Brightfield, 40× oil-immersion objective. Bone marrow aspirate smear
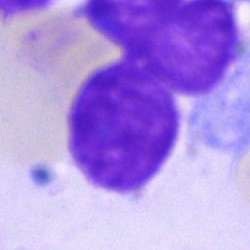

Specimen: bone marrow smear.
Cell type: artefact.